Peripheral blood film.
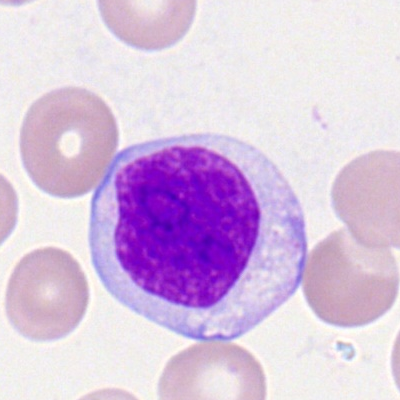Specimen: peripheral blood smear.
Morphological class: typical lymphocyte.